Bone marrow smear; field centered on one cell; 40× objective, oil immersion:
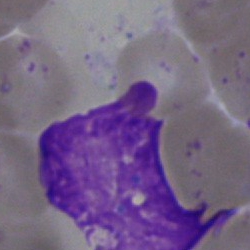
Q: What is shown here?
A: Artefact.